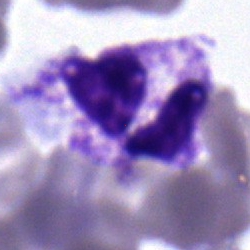

Neutrophil (segmented).